Bone marrow aspirate smear — 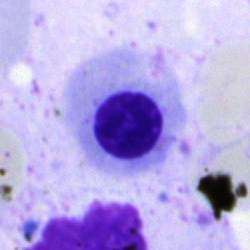

Cell type — nucleated red blood cell.